Bone marrow smear
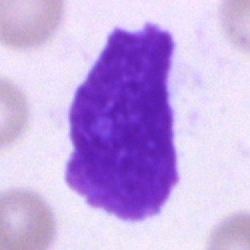 The morphological class is artefact.